Bone marrow aspirate smear: 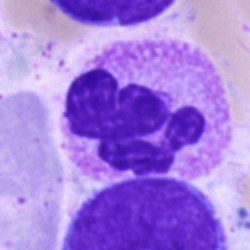The cell shown is a segmented neutrophil.